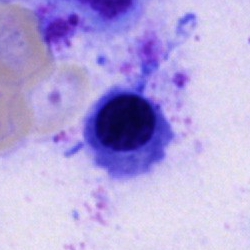

Q: Identify the cell.
A: It is a nucleated red blood cell.